Bone marrow smear · brightfield microscopy, 40× oil immersion · cropped around one cell: 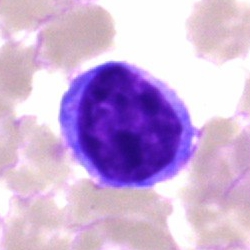 A plasma cell.